Bone marrow aspirate smear.
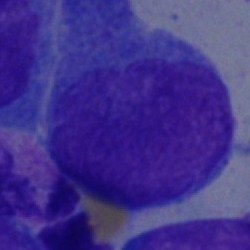

Morphology → blast.